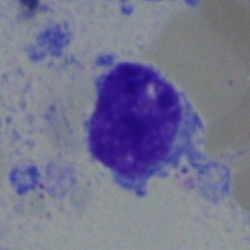
A lymphocyte on a bone marrow smear.